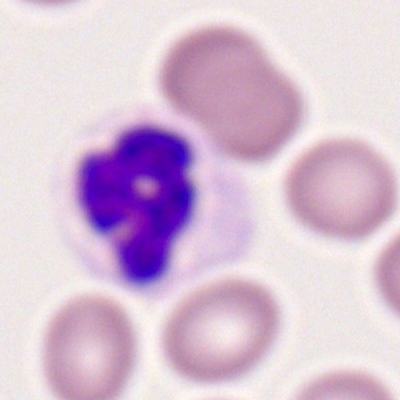
Peripheral blood film, cell at the center — segmented neutrophil.